250×250 px · bone marrow aspirate smear
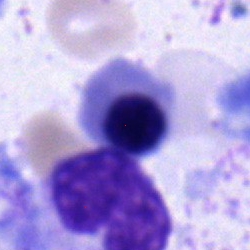A nucleated red blood cell.